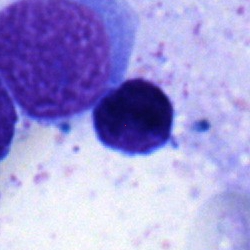Impression → lymphocyte.